Peripheral blood smear.
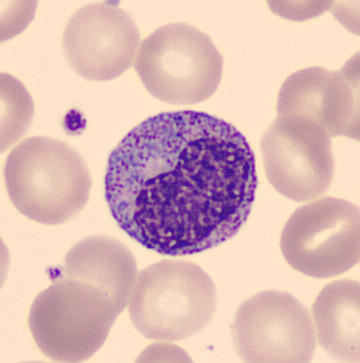 Q: What type of cell is this?
A: A myelocyte.